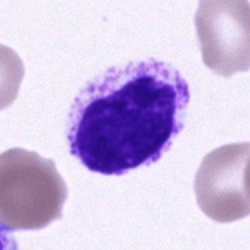
An unidentifiable cell.